Bone marrow smear; 250×250:
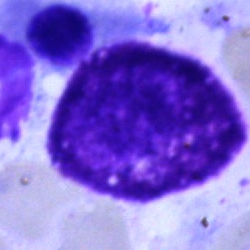
Q: What type of cell is this?
A: An unidentifiable cell.